Bone marrow smear
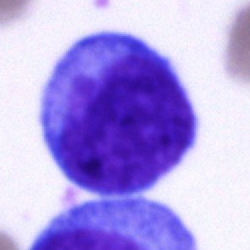 Impression → blast.